Bone marrow aspirate smear
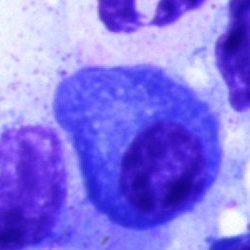 Specimen: bone marrow smear.
Cell type: plasma cell.
Lineage: lymphoid.